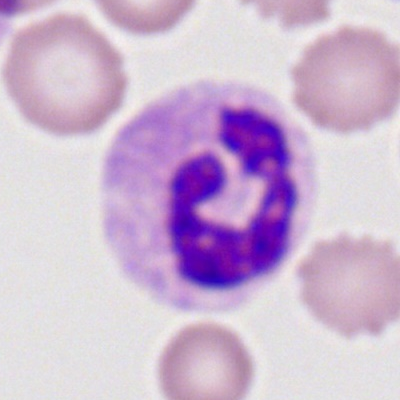 {"cell_type": "neutrophil (segmented)", "lineage": "myeloid"}